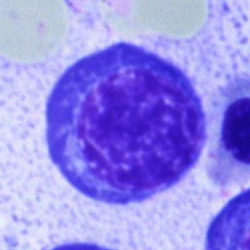 The classification is nucleated red cell.